250 by 250 pixels · bone marrow smear: 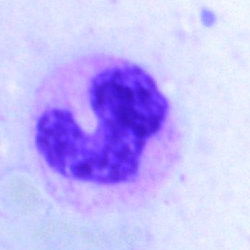
Cell at the center identified as a band neutrophil.